250 by 250 pixels. Bone marrow aspirate smear. Single-cell crop.
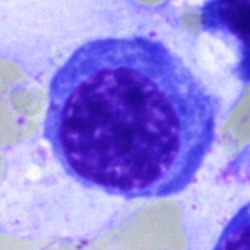 Cell type: erythroblast.